Bone marrow smear: 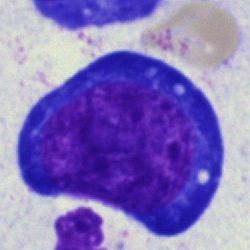

Specimen: bone marrow aspirate smear.
Cell: proerythroblast.
Lineage: erythroid.